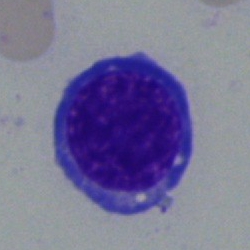Erythroblast.